Bone marrow aspirate smear.
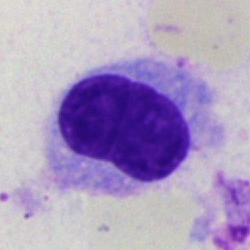 Morphological class: hairy cell.